Cropped around one cell. Peripheral blood film
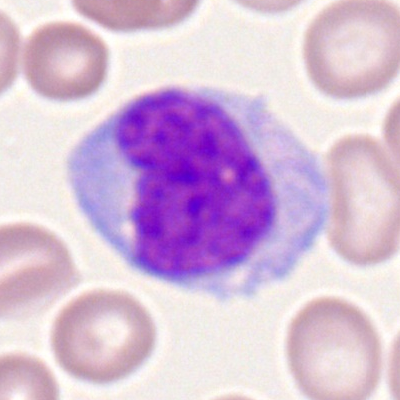

Showing a monocyte.